Bone marrow smear:
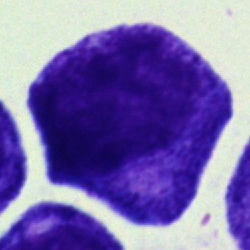 Progranulocyte.